Bone marrow aspirate smear. Image size 250×250:
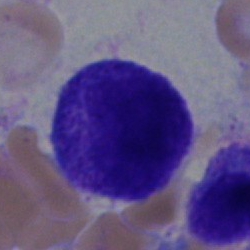
Cell: promyelocyte.